Bone marrow smear; MGG-stained: 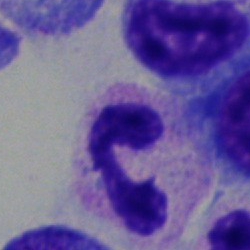Morphology consistent with a neutrophil (segmented).